Brightfield, 40× oil-immersion objective. Bone marrow smear — 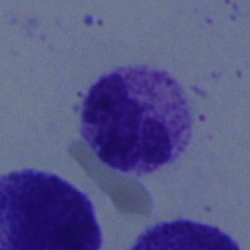 This is a polymorphonuclear neutrophil.